Bone marrow smear.
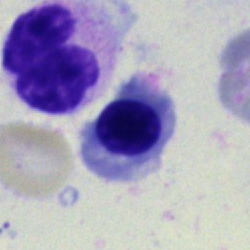

Morphological class = normoblast.